250 by 250 pixels · bone marrow smear — 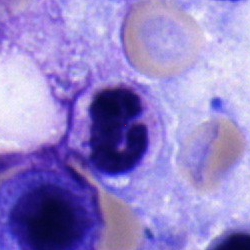Morphology → monocyte.